Single-cell crop · bone marrow aspirate smear
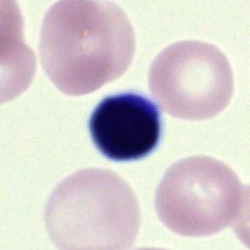

Morphology → artefact.